Bone marrow aspirate smear
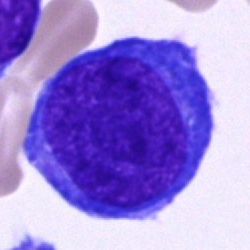
Q: What is shown here?
A: Blast cell.